Peripheral blood film:
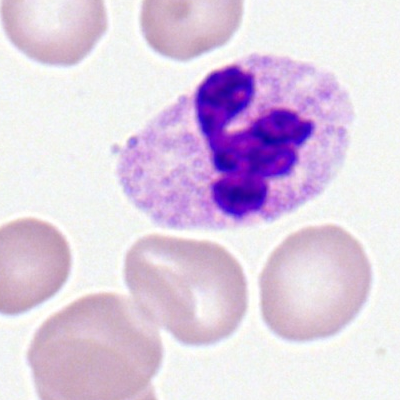
Q: Which cell type is shown here?
A: Neutrophil (segmented).